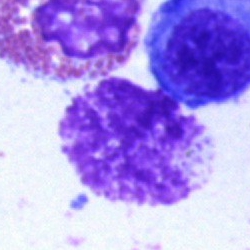

Showing an artifact.